May-Grünwald-Giemsa/Pappenheim stain; bone marrow aspirate smear — 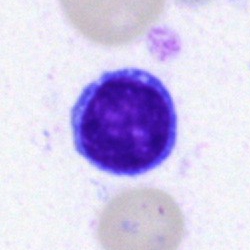 Lymphocyte.